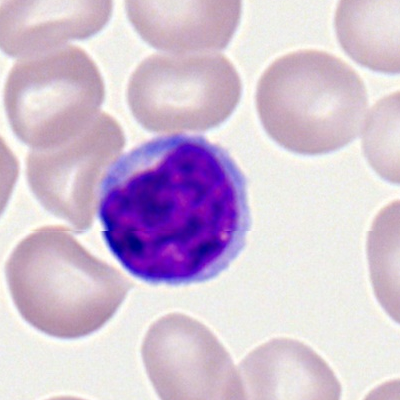Cell at the center identified as a lymphocyte.